Bone marrow aspirate smear — 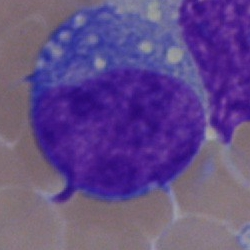Specimen: bone marrow aspirate smear.
Classification: blast.